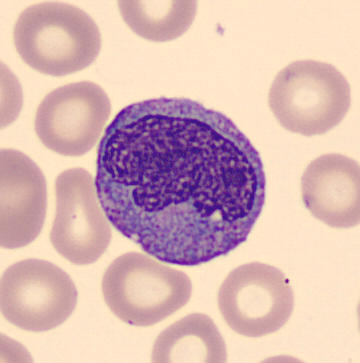

Identified as a monocyte.

Preparation: May Grünwald-Giemsa stain · peripheral blood smear.